Bone marrow smear.
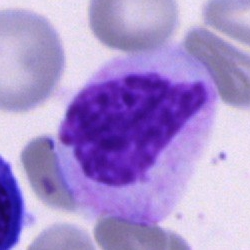
Specimen: bone marrow smear.
Cell: unidentifiable cell.